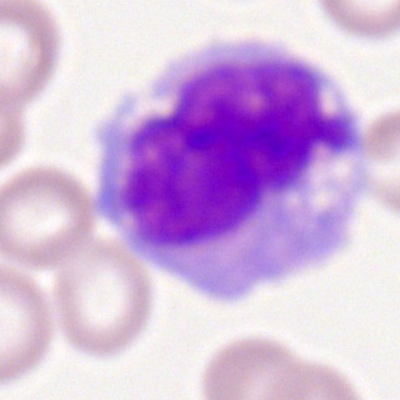Q: What cell is this?
A: It is a monocyte.